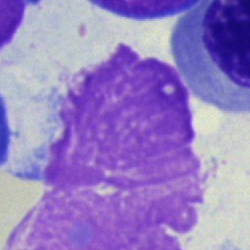Bone marrow aspirate smear, cell at the center — artifact.